Bone marrow smear: 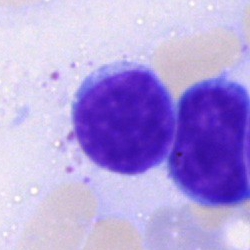
Cell type: lymphocyte.